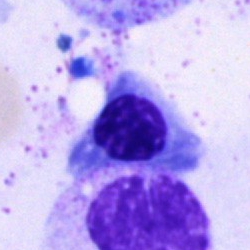

A normoblast.